Bone marrow aspirate smear · cropped around one cell:
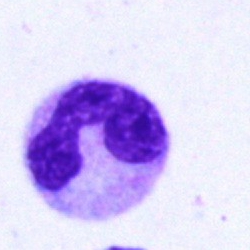
{"cell_type": "polymorphonuclear neutrophil", "lineage": "myeloid"}